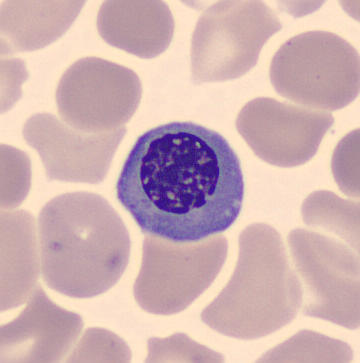

Preparation: CellaVision DM96 digital cell image; cell of interest centered in the field; peripheral blood smear. Cell — erythroblast.